Peripheral blood smear
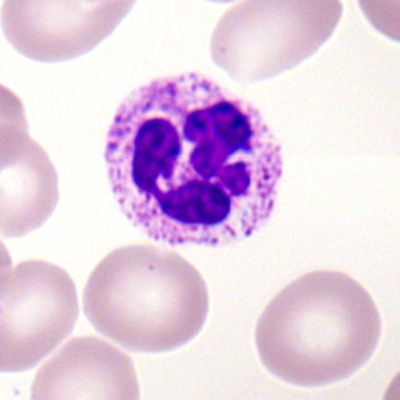 Morphology → neutrophil (segmented).